Bone marrow aspirate smear: 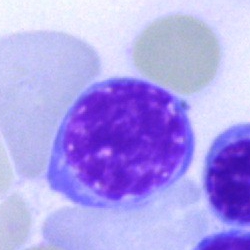

The morphological class is nucleated red blood cell.